Cropped around one cell; bone marrow smear
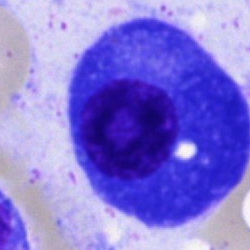
Cell type — plasmacyte.